Bone marrow smear.
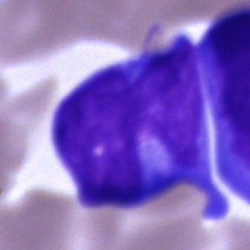 This is a blast.